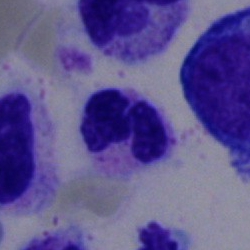Specimen: bone marrow aspirate smear.
Cell: segmented neutrophil.